Bone marrow smear — 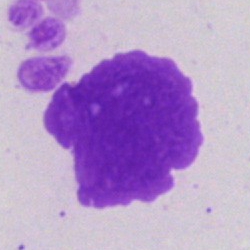
The cell shown is an artifact.